Single-cell crop; bone marrow smear:
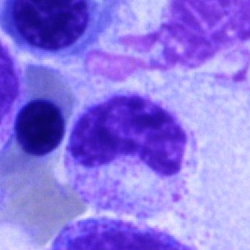
Q: What type of cell is this?
A: A metamyelocyte.